Bone marrow aspirate smear.
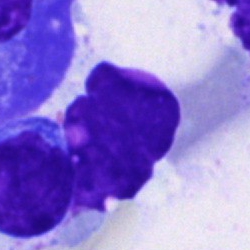 Cell at the center identified as an artefact.